Bone marrow aspirate smear. May-Grünwald-Giemsa stain:
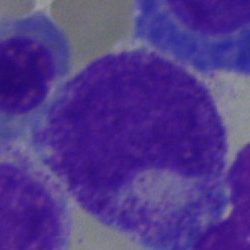

Impression — metamyelocyte.